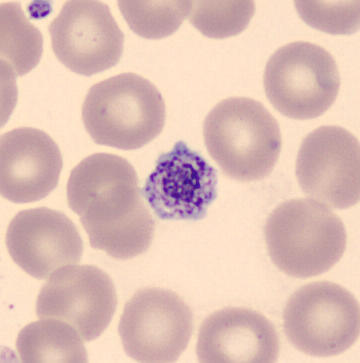
Peripheral blood film.
Classification — platelet (thrombocyte).